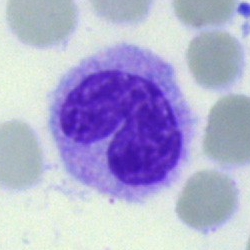 Morphological class = band-form neutrophil.